Bone marrow aspirate smear.
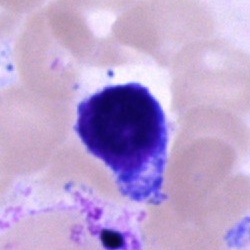 Q: What cell is this?
A: This is an unidentifiable cell.